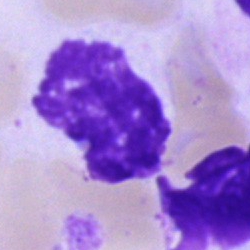
An artefact on a bone marrow smear.